Cell of interest centered in the field. Bone marrow smear: 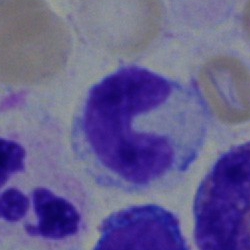
The cell type is band neutrophil.